Bone marrow aspirate smear — 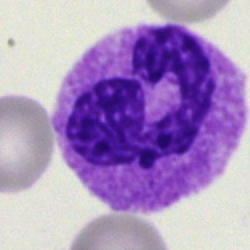
The cell shown is a neutrophil (segmented).